Peripheral blood smear — 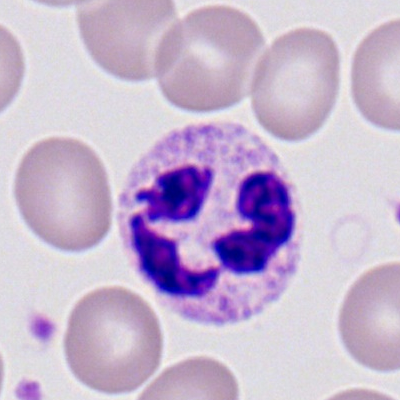This is a polymorphonuclear neutrophil.